Brightfield, 40× oil-immersion objective · bone marrow smear — 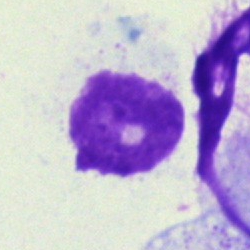Artefact.